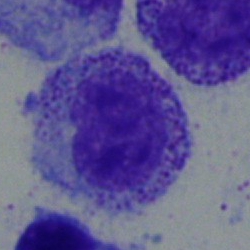 {"cell_type": "myelocyte"}